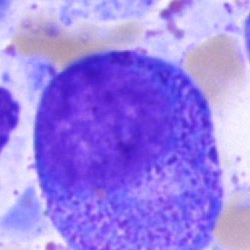
Morphological class: promyelocyte.